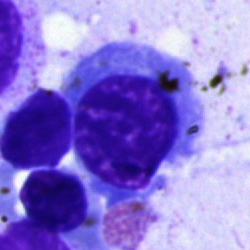
The cell is erythroblast.